Cell of interest centered in the field. Bone marrow aspirate smear:
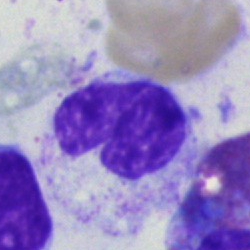{"cell_type": "stab cell", "lineage": "myeloid"}